Single-cell crop · bone marrow smear
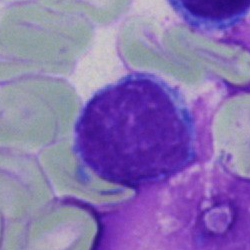

Morphology → lymphocyte.